Bone marrow aspirate smear. Image size 250×250
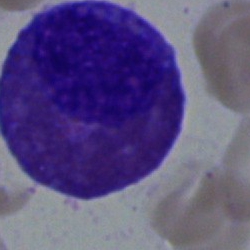

This is an eosinophilic granulocyte.